Brightfield microscopy, 40× oil immersion; May-Grünwald-Giemsa/Pappenheim stain; bone marrow aspirate smear
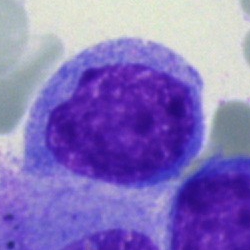
Showing a blast.